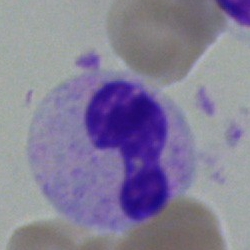
The classification is stab cell.